Bone marrow smear.
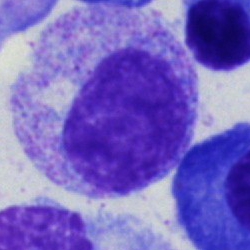
The cell is myelocyte.